Bone marrow smear. Field centered on one cell:
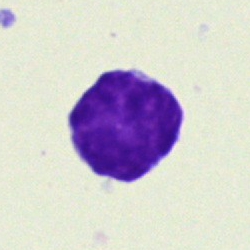
Specimen: bone marrow aspirate smear.
Cell type: lymphocyte.
Lineage: lymphoid.